Bone marrow smear.
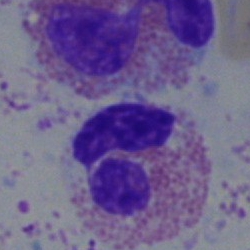
Morphological class: eosinophilic granulocyte.